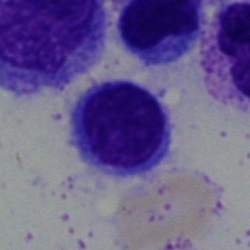Cell at the center identified as a lymphocyte.